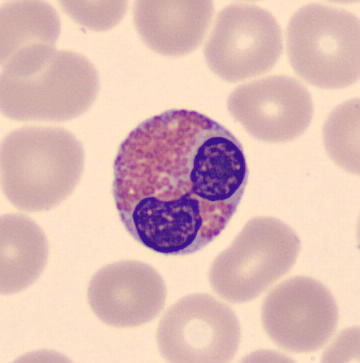 Q: What is the morphological classification of this cell?
A: This is an eosinophilic granulocyte.